Bone marrow smear
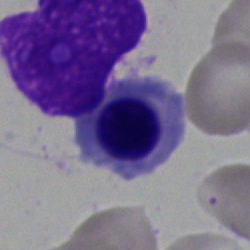 Morphology → erythroblast.